Bone marrow smear
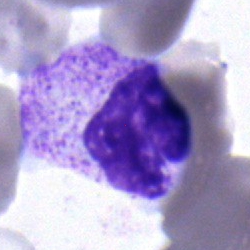Cell: neutrophil (band).